Bone marrow smear
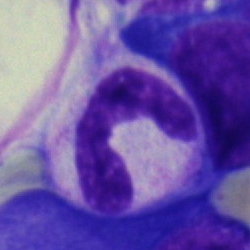 Q: What cell is this?
A: It is a segmented neutrophil.